Bone marrow aspirate smear:
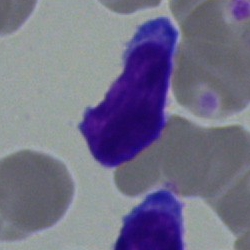

Morphological class = lymphocyte.